Bone marrow smear — 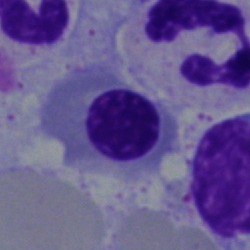

Q: What is shown here?
A: Nucleated red cell.